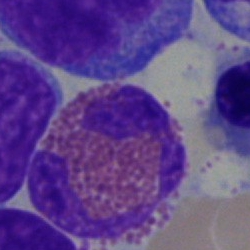
This is an eosinophilic granulocyte.